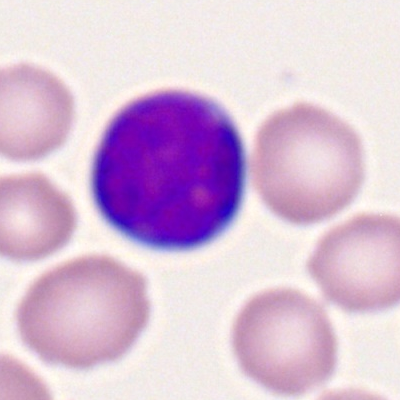Q: Identify the cell.
A: It is a myeloblast.